250×250. Bone marrow aspirate smear — 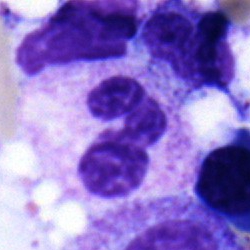

Cell type = neutrophil (segmented).